Bone marrow smear.
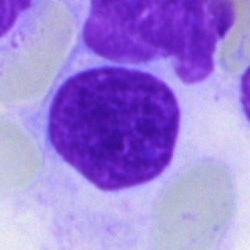 {"cell_type": "artefact"}